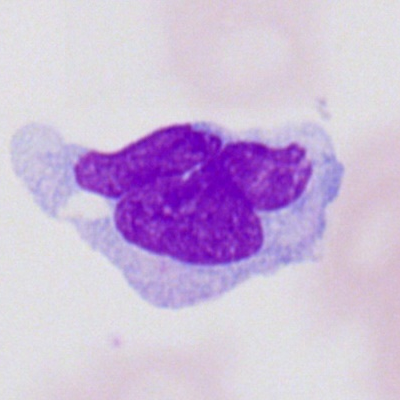Morphology — monocyte.